Bone marrow smear · 250×250 px · field centered on one cell
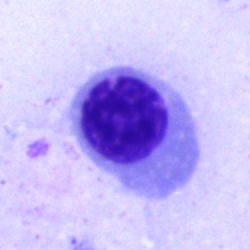
Impression — erythroblast.